Peripheral blood film:
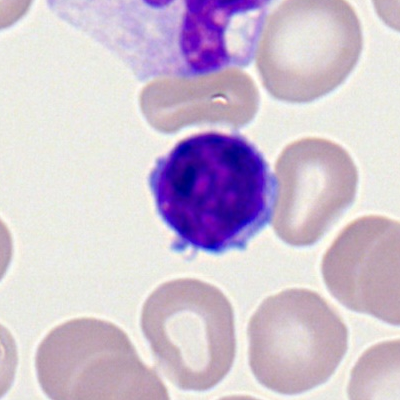
Cell: typical lymphocyte.